Brightfield, 40× oil-immersion objective · bone marrow smear — 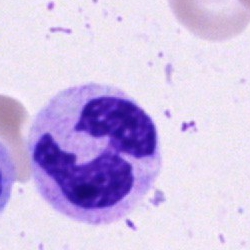Morphology — segmented neutrophil.